Bone marrow aspirate smear:
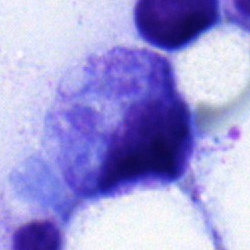Specimen: bone marrow smear.
Classification: myelocyte.
Lineage: myeloid.